Bone marrow smear — 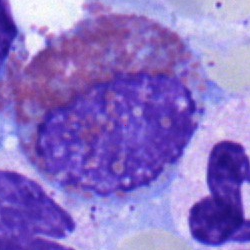 The morphological class is eosinophil.